MGG-stained; bone marrow aspirate smear; single-cell crop.
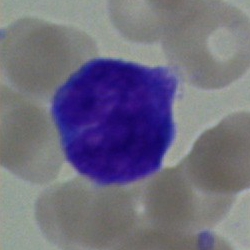 A blast cell.